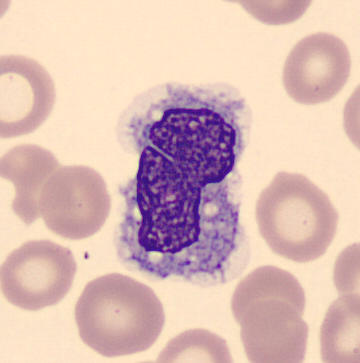
Identified as a monocyte. Field centered on one cell · peripheral blood film.